Brightfield microscopy, 40× oil immersion; bone marrow smear
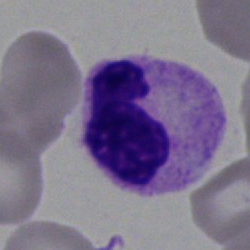A neutrophil (segmented).